Bone marrow smear:
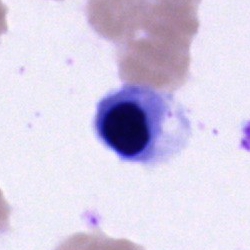 Morphology consistent with a nucleated red cell.